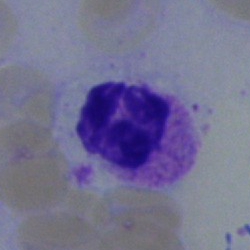Q: What is the morphological classification of this cell?
A: This is a polymorphonuclear neutrophil.